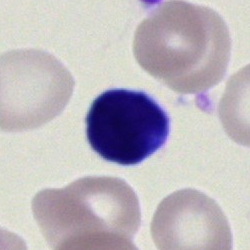 Showing a lymphocyte.